Bone marrow aspirate smear; Pappenheim-stained:
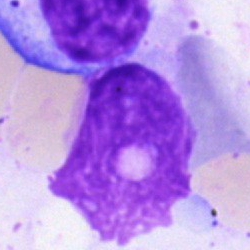
Specimen: bone marrow aspirate smear.
Cell type: artefact.